40× objective, oil immersion; bone marrow smear — 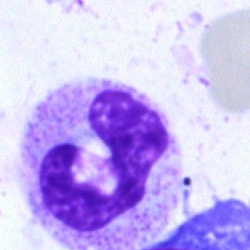

Polymorphonuclear neutrophil.